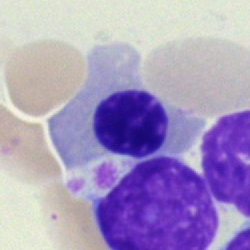 The cell shown is a normoblast.